Bone marrow aspirate smear.
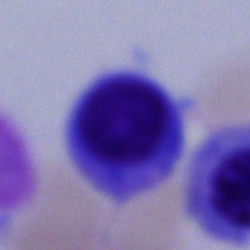
Specimen: bone marrow aspirate smear.
Classification: artifact.